Bone marrow aspirate smear:
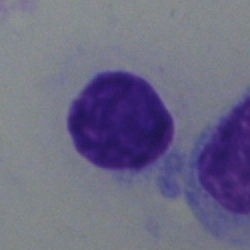
The cell shown is a lymphocyte.